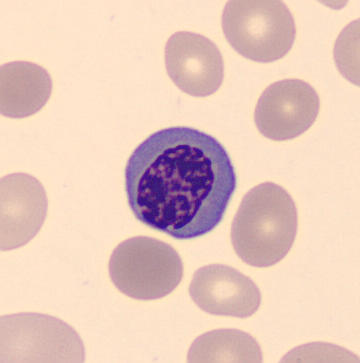
Q: Identify the cell.
A: A nucleated red cell.